Bone marrow aspirate smear
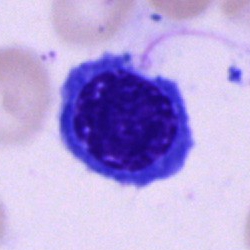

Morphology consistent with an erythroblast.